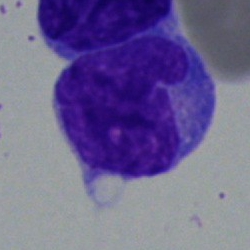
Impression — monocyte.